Bone marrow aspirate smear
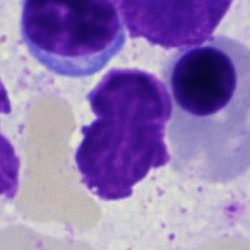 Morphology — artefact.